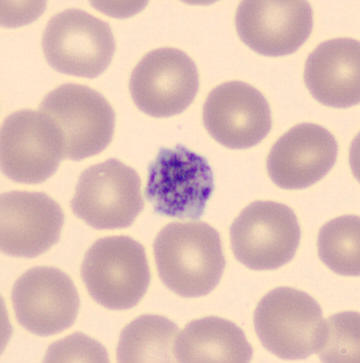
Classification = platelet. Image: Peripheral blood film.